Cell of interest centered in the field · brightfield, 40× oil-immersion objective · bone marrow aspirate smear:
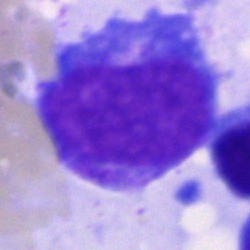

Cell at the center identified as a blast.